MGG-stained · bone marrow aspirate smear
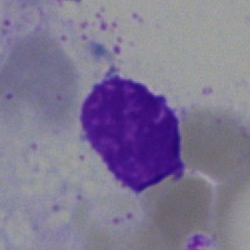 Cell = artefact.